Bone marrow aspirate smear; MGG-stained:
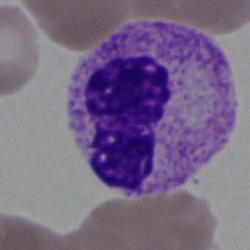

The cell shown is a segmented neutrophil.